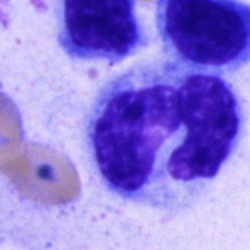
This is a monocyte.